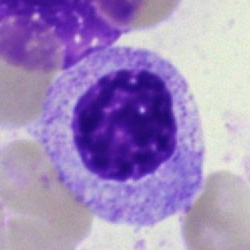
Bone marrow aspirate smear, cell at the center — myelocyte.